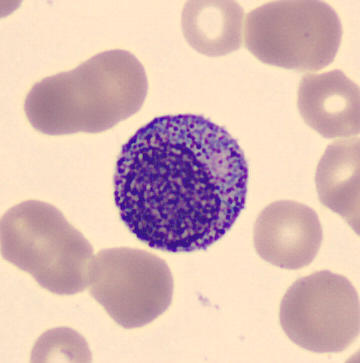The cell shown is a myelocyte.
Peripheral blood film; May Grünwald-Giemsa stain.